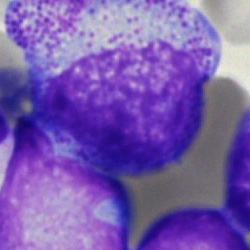

Showing a myelocyte.